Bone marrow aspirate smear: 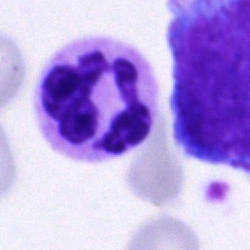
Specimen: bone marrow smear.
Cell: neutrophil (segmented).